Cropped around one cell; brightfield, 40× oil-immersion objective; bone marrow aspirate smear:
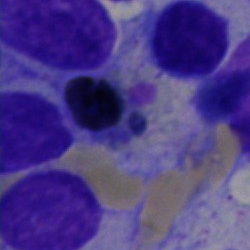
Nucleated red cell.